May-Grünwald-Giemsa/Pappenheim stain; bone marrow smear:
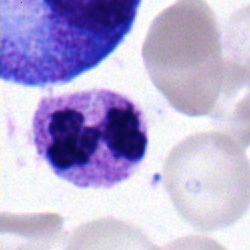 Q: What is the morphological classification of this cell?
A: It is a polymorphonuclear neutrophil.